Bone marrow smear:
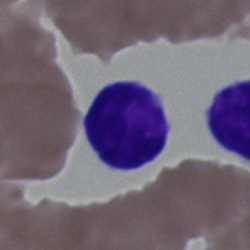
Cell type: lymphocyte.